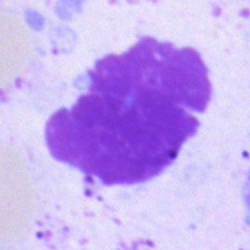Specimen: bone marrow aspirate smear.
Classification: artefact.